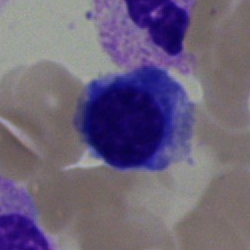 Impression → nucleated red cell.